250×250 px. Bone marrow aspirate smear.
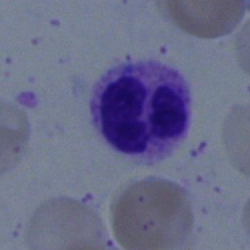

Cell type — segmented neutrophil.